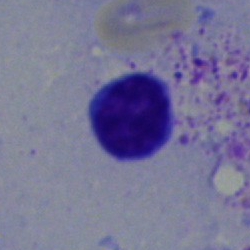 Specimen: bone marrow smear.
Cell: neutrophil (segmented).
Lineage: myeloid.